Bone marrow smear.
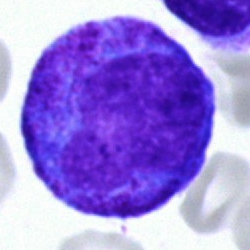

The cell shown is a progranulocyte.